40× oil immersion · bone marrow aspirate smear.
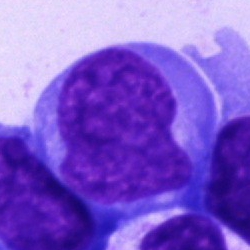 Specimen: bone marrow aspirate smear.
Cell: blast.